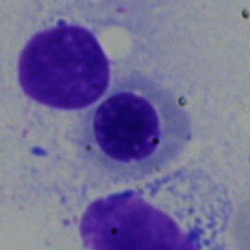 Q: Which cell type is shown here?
A: This is an erythroblast.